Peripheral blood smear. Romanowsky stain
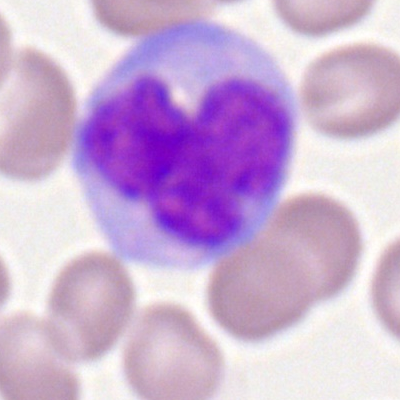A monocyte.